Bone marrow aspirate smear
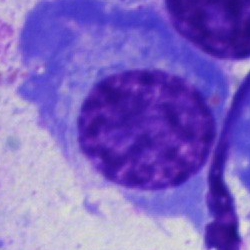Q: What is shown here?
A: This is a plasmacyte.